Bone marrow smear: 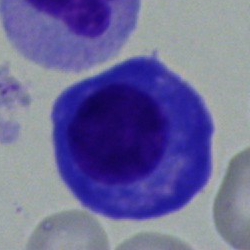Plasma cell.